MGG-stained · 250 by 250 pixels · bone marrow smear — 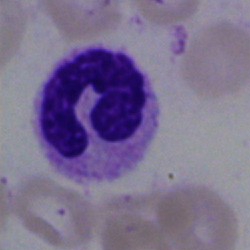{"cell_type": "neutrophil (segmented)"}